Pappenheim-stained; bone marrow aspirate smear.
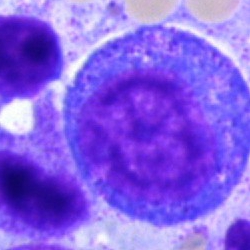 Showing a progranulocyte.